Bone marrow smear — 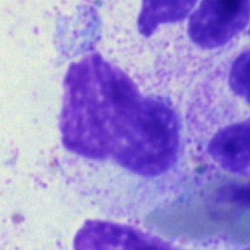Cell = artifact.